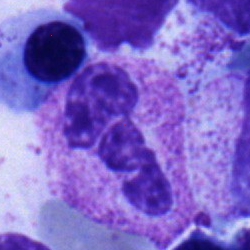Q: What cell is this?
A: Segmented neutrophil.